Image size 250×250 · Pappenheim-stained · bone marrow smear:
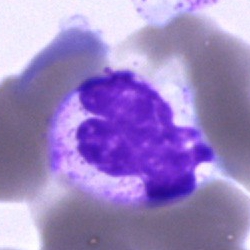Impression — segmented neutrophil.